Bone marrow aspirate smear; May-Grünwald-Giemsa stain.
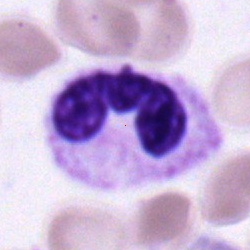

Classification — polymorphonuclear neutrophil.